Bone marrow aspirate smear · 250 by 250 pixels — 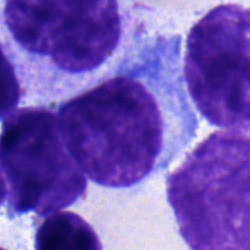 Morphology consistent with a plasma cell.